Bone marrow aspirate smear.
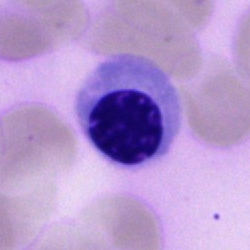
Specimen: bone marrow smear.
Cell: nucleated red cell.
Lineage: erythroid.